Bone marrow aspirate smear
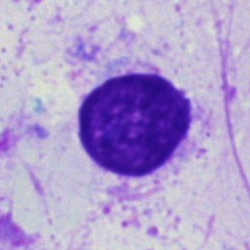 An artifact.